MGG-stained. Bone marrow aspirate smear. Image size 250×250 — 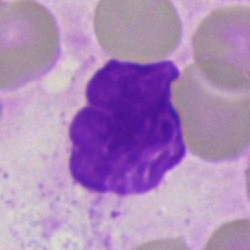
Cell at the center identified as an artefact.